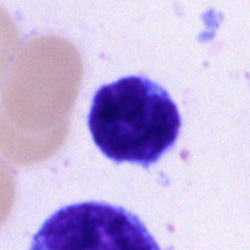 Bone marrow aspirate smear, cell at the center — lymphocyte.